Bone marrow aspirate smear. MGG-stained. 40× objective, oil immersion:
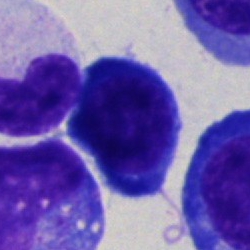
This is a nucleated red cell.